Peripheral blood film: 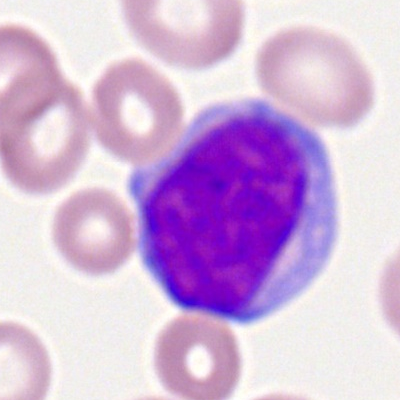 The morphological class is myeloblast.